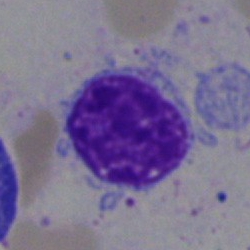

Impression → lymphocyte.